Bone marrow aspirate smear. Cropped around one cell
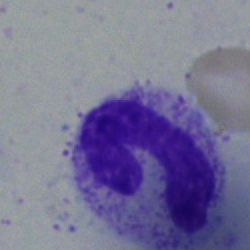
This is a neutrophil (band).